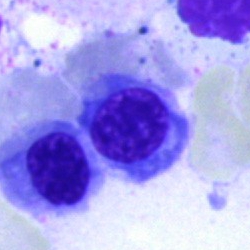Cell at the center identified as a normoblast.